MGG-stained · bone marrow smear: 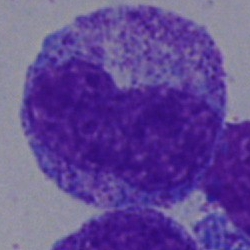
Classification: metamyelocyte.